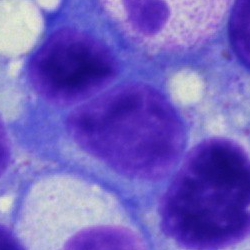
Plasma cell.